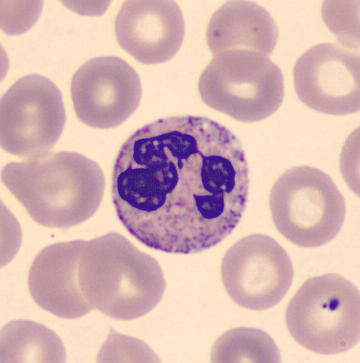Specimen: peripheral blood smear.
Cell: neutrophil (segmented).